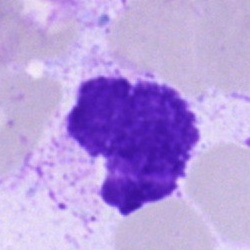

Q: What is shown here?
A: An artifact.